Field centered on one cell; bone marrow aspirate smear; Pappenheim-stained
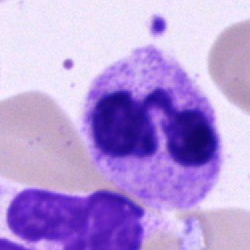
Q: What is shown here?
A: This is a segmented neutrophil.